Bone marrow aspirate smear
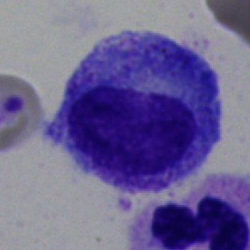Morphology → promyelocyte.